Brightfield microscopy, 40× oil immersion · May-Grünwald-Giemsa/Pappenheim stain · bone marrow aspirate smear:
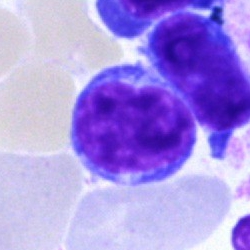 Morphology consistent with a lymphocyte.